Bone marrow smear
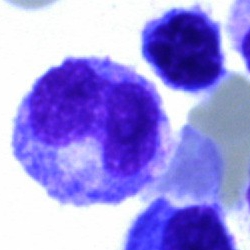

Morphology → monocyte.